Bone marrow smear. 250 by 250 pixels
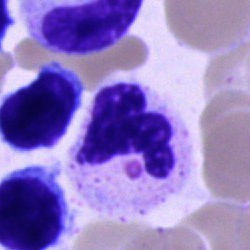
Morphology — neutrophil (segmented).